Bone marrow smear: 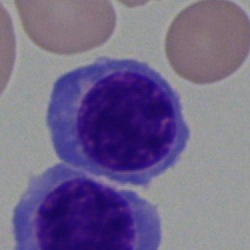

{"cell_type": "normoblast"}